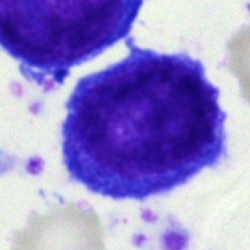Classification — progranulocyte.